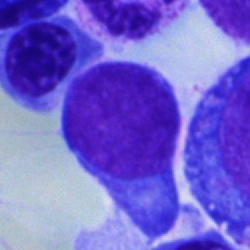 A plasmacyte.